Cropped around one cell · bone marrow aspirate smear · 40× objective, oil immersion.
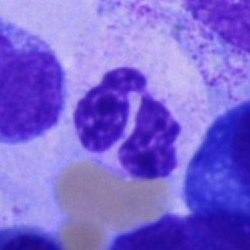
Cell = segmented neutrophil.